Bone marrow smear — 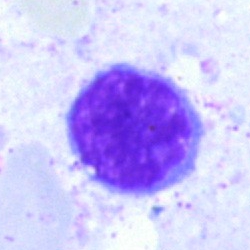Morphology consistent with a lymphocyte.